Bone marrow smear.
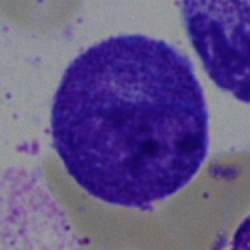Morphological class = progranulocyte.